40× oil immersion; image size 250×250; bone marrow smear: 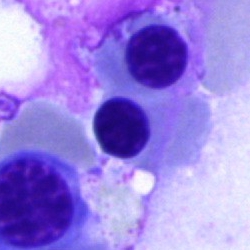

Morphology consistent with a nucleated red blood cell.